Bone marrow smear — 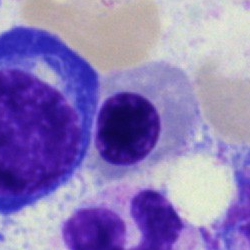Morphological class — normoblast.